Field centered on one cell; bone marrow smear; brightfield microscopy, 40× oil immersion:
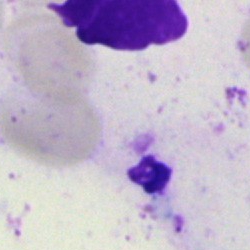
Specimen: bone marrow smear.
Cell: artefact.